Bone marrow aspirate smear · brightfield microscopy, 40× oil immersion: 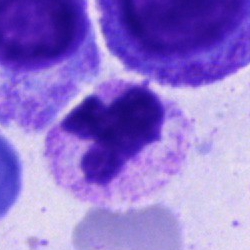 Specimen: bone marrow aspirate smear.
Cell: segmented neutrophil.
Lineage: myeloid.